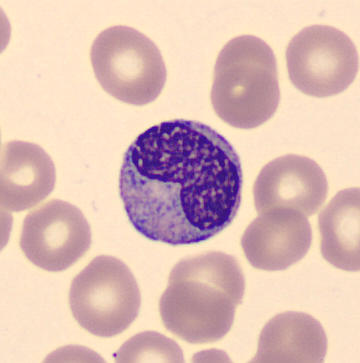

Q: Identify the cell.
A: It is a metamyelocyte.

Image: Peripheral blood film; MGG-stained.